Single-cell crop · 40× objective, oil immersion · bone marrow aspirate smear.
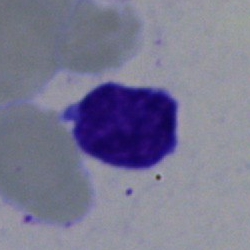
The cell shown is a lymphocyte.